Cropped around one cell. Bone marrow aspirate smear — 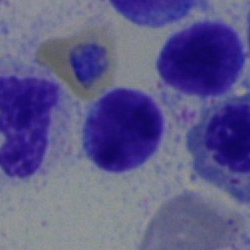

Q: What cell is this?
A: A lymphocyte.